Bone marrow aspirate smear.
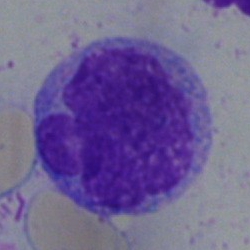Blast.